250×250. Field centered on one cell. Bone marrow aspirate smear
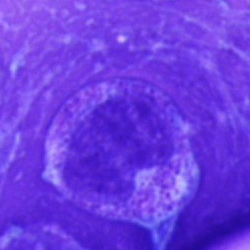Morphology — metamyelocyte.